Bone marrow smear — 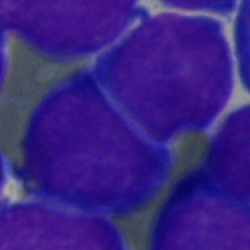Impression — blast.